Bone marrow aspirate smear
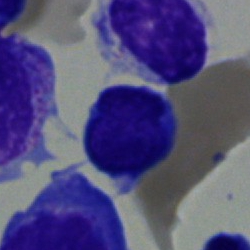

The cell shown is a lymphocyte.